May-Grünwald-Giemsa/Pappenheim stain · bone marrow aspirate smear:
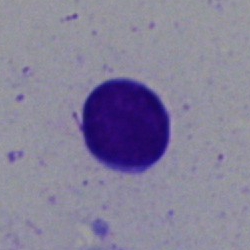 Cell type — lymphocyte.